Cell of interest centered in the field · peripheral blood film:
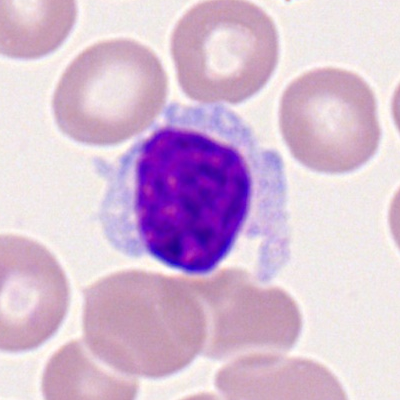
Classification — lymphocyte.